May-Grünwald-Giemsa stain. Bone marrow aspirate smear.
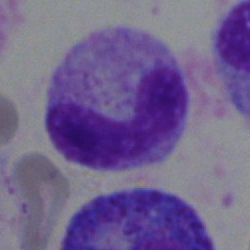Specimen: bone marrow aspirate smear.
Morphological class: neutrophil (segmented).